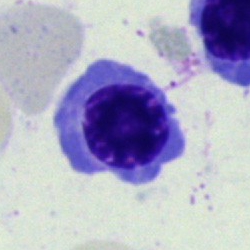 Cell = nucleated red cell.